Bone marrow smear · image size 250×250
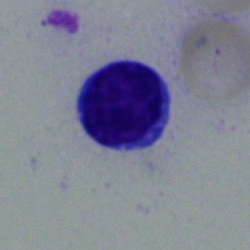

Cell: lymphocyte.